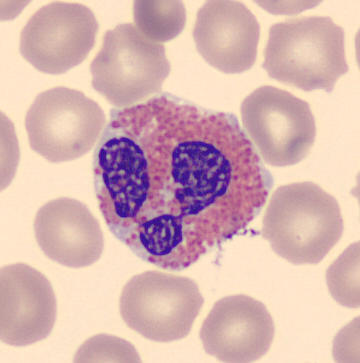 The cell shown is an eosinophil.